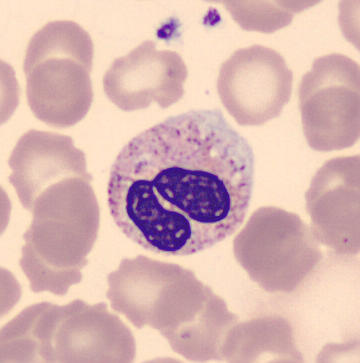

Specimen: peripheral blood film.
Cell type: neutrophil (segmented).
Lineage: myeloid.